40× objective, oil immersion; bone marrow smear: 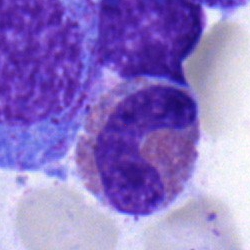The cell is eosinophilic granulocyte.